Peripheral blood film.
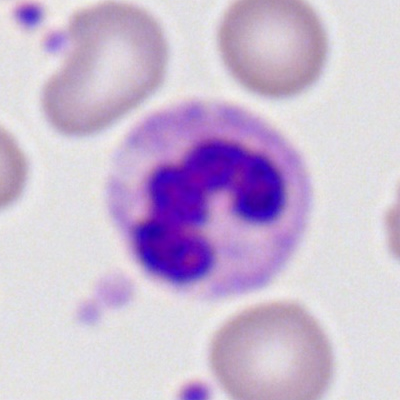 Specimen: peripheral blood film.
Morphological class: polymorphonuclear neutrophil.
Lineage: myeloid.